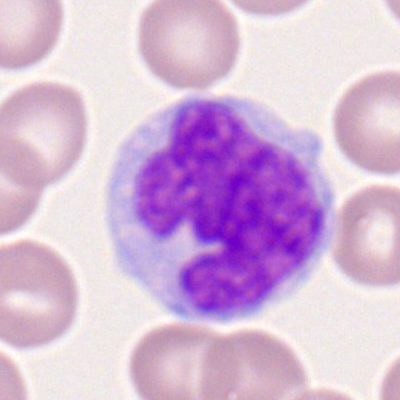Specimen: peripheral blood film.
Morphological class: monocyte.
Lineage: myeloid.